40× objective, oil immersion. Bone marrow smear:
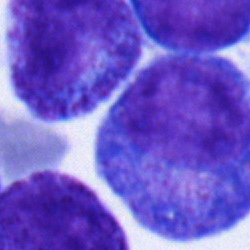

Specimen: bone marrow smear.
Cell type: promyelocyte.
Lineage: myeloid.